Bone marrow smear:
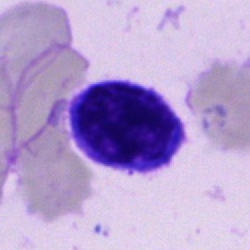

The morphological class is lymphocyte.